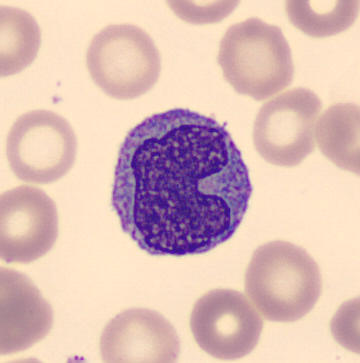 Specimen: peripheral blood film.
Morphological class: monocyte.
Lineage: myeloid.